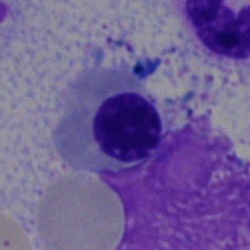Q: Identify the cell.
A: Erythroblast.